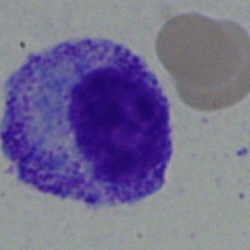

The cell shown is a myelocyte.